Bone marrow aspirate smear:
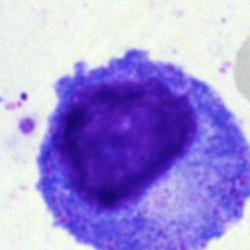
Morphology consistent with a promyelocyte.